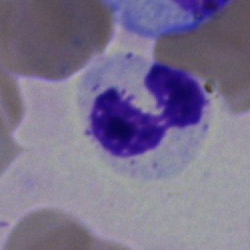
The cell shown is a polymorphonuclear neutrophil.